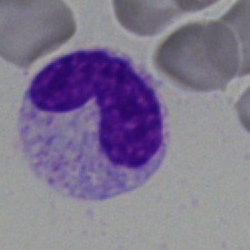
A band-form neutrophil on a bone marrow smear.